Peripheral blood smear — 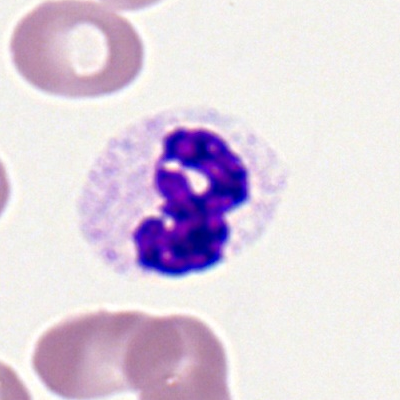

Showing a segmented neutrophil.